Bone marrow aspirate smear:
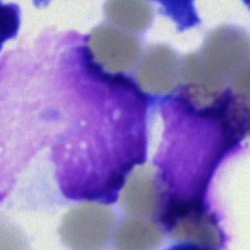Specimen: bone marrow smear.
Morphological class: artefact.